Bone marrow smear
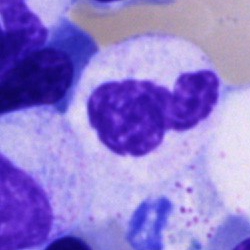
Cell type = polymorphonuclear neutrophil.